Bone marrow aspirate smear:
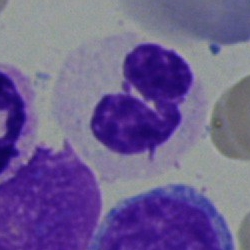
Classification = polymorphonuclear neutrophil.